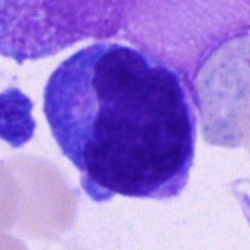 Classification — monocyte.